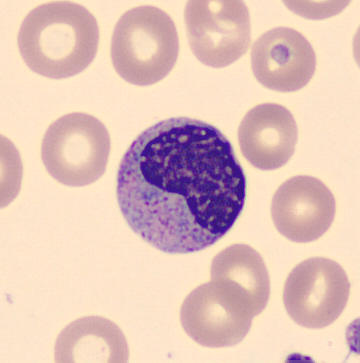 Cell at the center identified as a metamyelocyte.